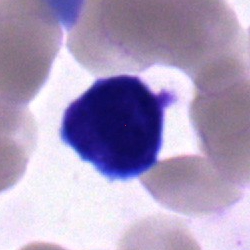
Morphology consistent with a blast.